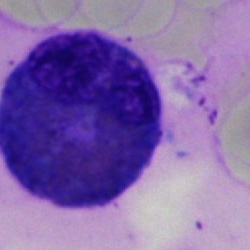 Specimen: bone marrow aspirate smear.
Classification: eosinophil.
Lineage: myeloid.